Bone marrow aspirate smear.
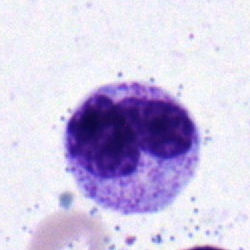Cell type = neutrophil (segmented).